May-Grünwald-Giemsa stain · single-cell crop · bone marrow smear: 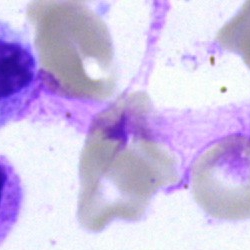 The cell shown is an artefact.